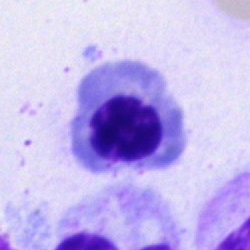Morphological class — normoblast.